Single-cell crop · bone marrow aspirate smear · 250 by 250 pixels
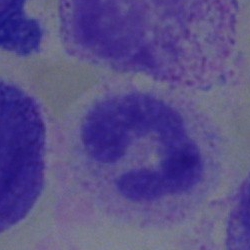 Showing a neutrophil (segmented).